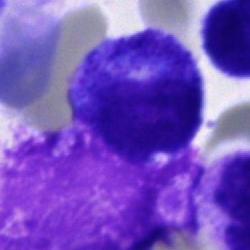 The cell is artefact.